Bone marrow smear.
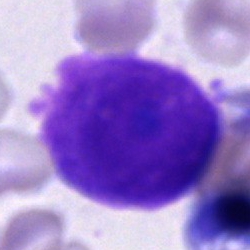

The cell is artifact.